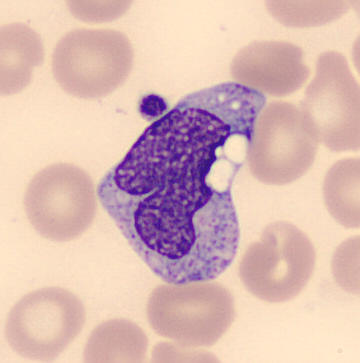Specimen: peripheral blood smear.
Classification: monocyte.
Lineage: myeloid.